Bone marrow smear.
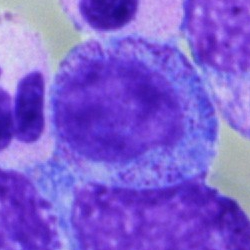Showing a progranulocyte.